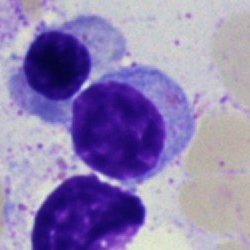

Lymphocyte.